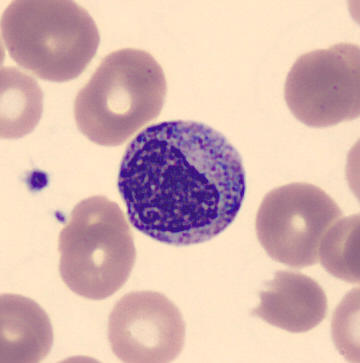

The morphological class is myelocyte.